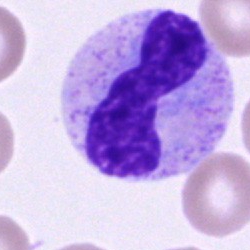A band-form neutrophil on a bone marrow smear.